Bone marrow smear — 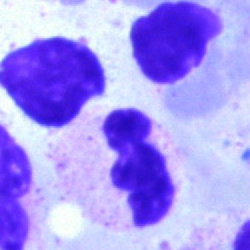
Classification: polymorphonuclear neutrophil.